Brightfield, 40× oil-immersion objective. MGG-stained. Bone marrow aspirate smear: 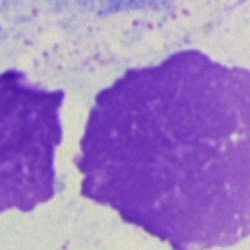
Classification: artifact.